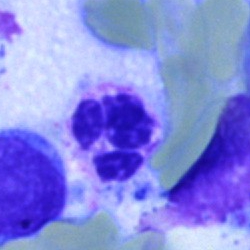This is a neutrophil (segmented).